Bone marrow aspirate smear
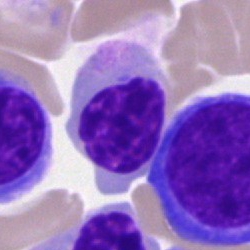Q: Which cell type is shown here?
A: It is a nucleated red cell.